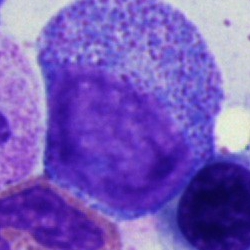 {"cell_type": "progranulocyte", "lineage": "myeloid"}